Bone marrow smear: 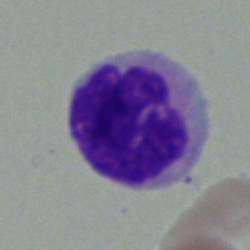 Morphology consistent with a polymorphonuclear neutrophil.